Bone marrow smear:
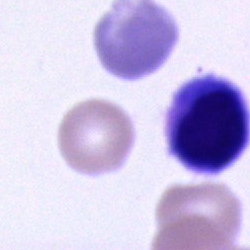 Q: Which cell type is shown here?
A: This is a lymphocyte.